Bone marrow smear.
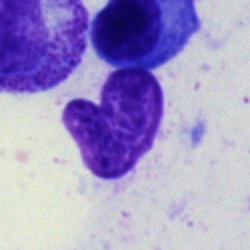

Morphology — artifact.